Peripheral blood film.
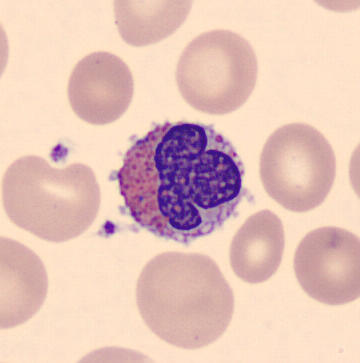{"cell_type": "eosinophil", "lineage": "myeloid"}